Bone marrow aspirate smear · single-cell crop:
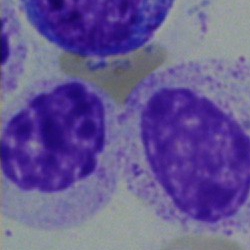A myelocyte.